Bone marrow aspirate smear: 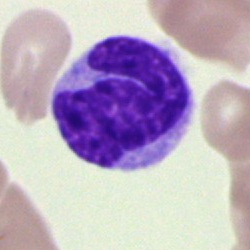

Morphology consistent with a monocyte.